Bone marrow aspirate smear:
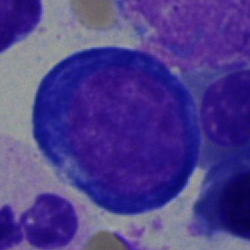 Morphological class — proerythroblast.